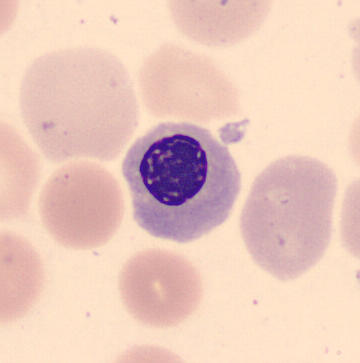

Acquisition: Peripheral blood film · 360×363 px · MGG-stained.

Cell type: nucleated red cell.